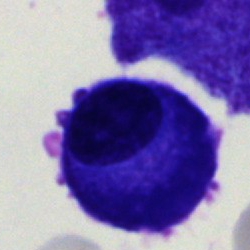
Classification — plasma cell.